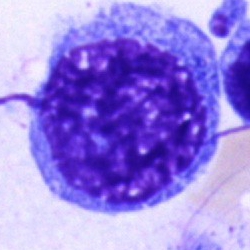
Single-cell crop from a bone marrow smear: blast cell.